Bone marrow smear; MGG-stained; brightfield microscopy, 40× oil immersion — 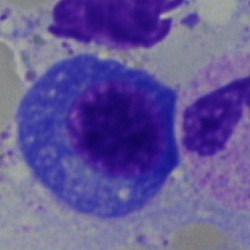Morphology consistent with a plasma cell.